Bone marrow aspirate smear:
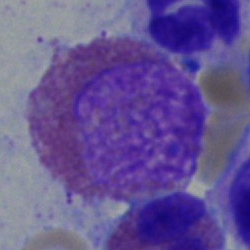
The cell shown is an eosinophilic granulocyte.